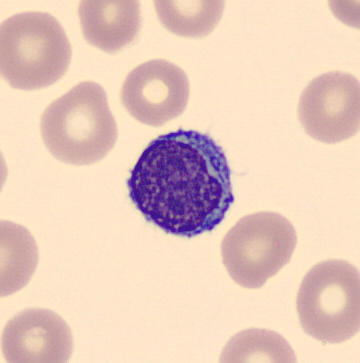Cell — lymphocyte.